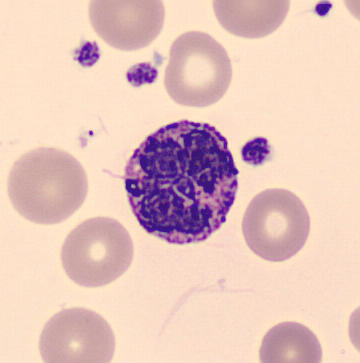Preparation: Peripheral blood smear.
Cell at the center identified as a basophilic granulocyte.